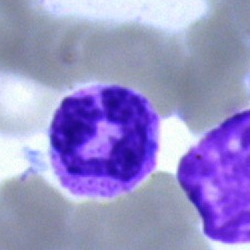 {"cell_type": "neutrophil (segmented)", "lineage": "myeloid"}